Bone marrow aspirate smear — 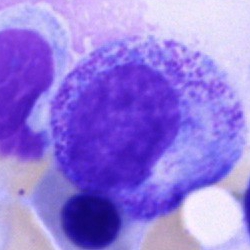
Classification: promyelocyte.